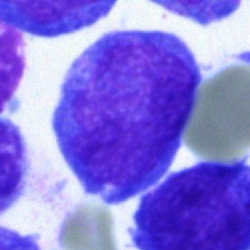

Specimen: bone marrow smear.
Classification: blast.